Bone marrow smear:
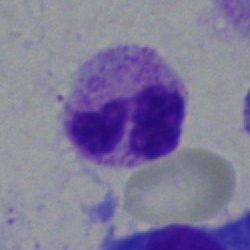
Cell type = polymorphonuclear neutrophil.